Bone marrow aspirate smear — 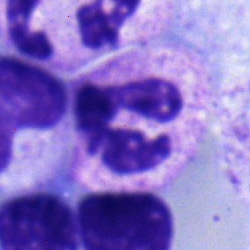 Q: Which cell type is shown here?
A: Neutrophil (segmented).